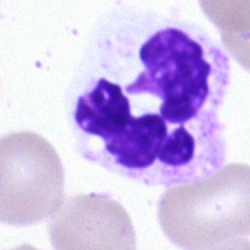 The cell is segmented neutrophil.